Bone marrow smear. Pappenheim-stained: 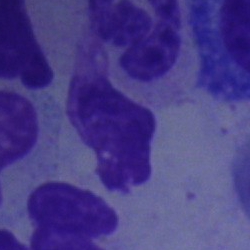 {"cell_type": "artifact"}